Bone marrow aspirate smear:
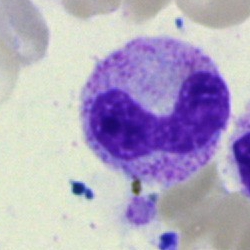

Cell type: neutrophil (band).